Bone marrow smear — 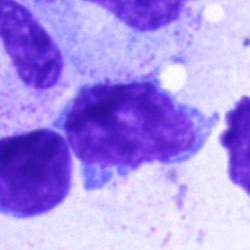Morphological class = lymphocyte.